Bone marrow smear: 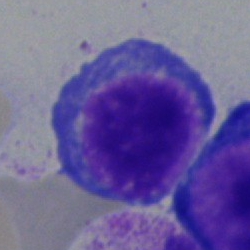The cell type is nucleated red cell.